Bone marrow smear · 250×250 px — 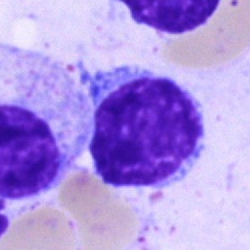

Cell type = lymphocyte.